Bone marrow smear: 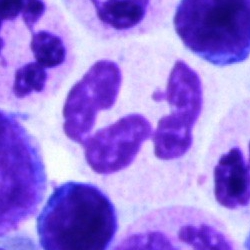

Q: What type of cell is this?
A: Polymorphonuclear neutrophil.